Bone marrow smear — 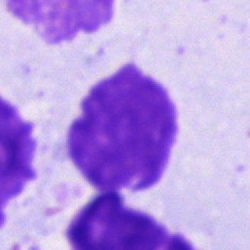 {"cell_type": "artifact"}